Bone marrow aspirate smear
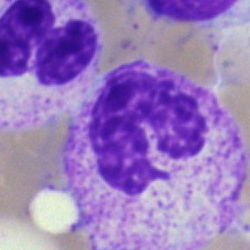

Morphological class: neutrophil (segmented).